May-Grünwald-Giemsa stain · 250×250 · bone marrow smear: 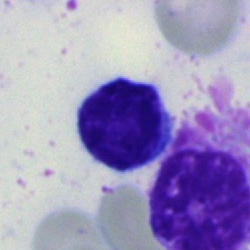

Specimen: bone marrow aspirate smear.
Morphological class: lymphocyte.
Lineage: lymphoid.